40× oil immersion. Bone marrow smear. Single-cell crop — 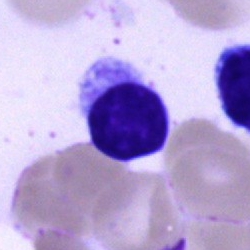
Impression → lymphocyte.